Bone marrow smear — 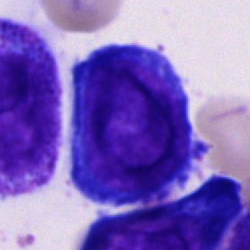
Impression → pronormoblast.